Peripheral blood film; Romanowsky stain; 100× objective, oil immersion:
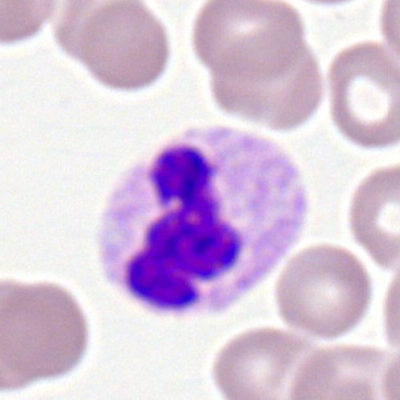

Q: Which cell type is shown here?
A: A neutrophil (segmented).